Bone marrow smear
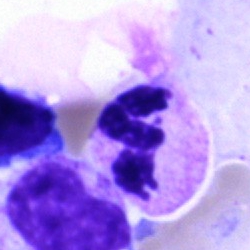Morphology consistent with a neutrophil (segmented).